Bone marrow aspirate smear
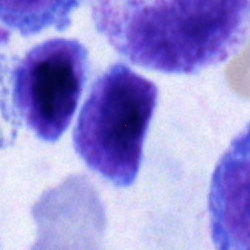Impression → lymphocyte.